Brightfield microscopy, 40× oil immersion. Bone marrow aspirate smear:
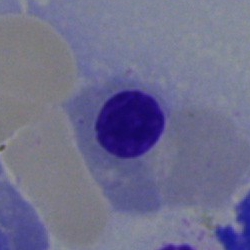Impression → nucleated red cell.